Bone marrow aspirate smear:
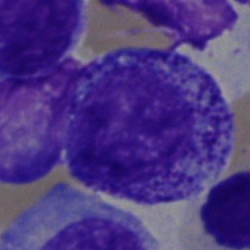 Impression → progranulocyte.